Bone marrow aspirate smear: 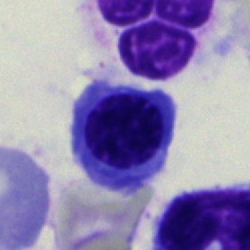 Morphological class: erythroblast.